Bone marrow aspirate smear: 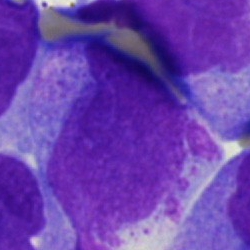

Q: What type of cell is this?
A: It is a blast.